Peripheral blood smear:
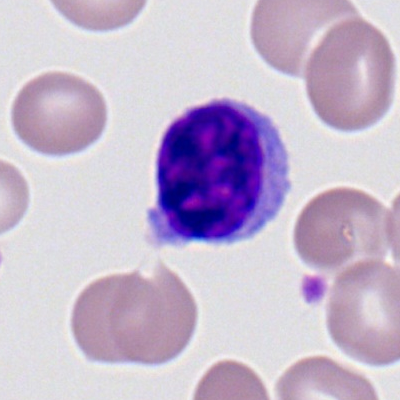
Q: Identify the cell.
A: Lymphocyte.